Bone marrow aspirate smear · MGG-stained · field centered on one cell
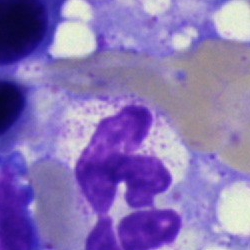 The cell type is segmented neutrophil.